Bone marrow aspirate smear · Pappenheim-stained · 250×250:
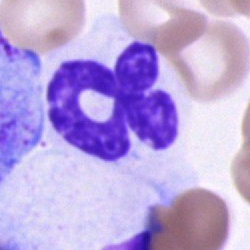Cell type — segmented neutrophil.